Single-cell crop; bone marrow aspirate smear: 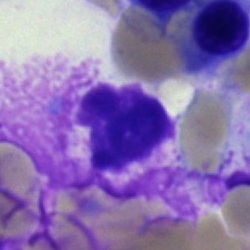 Cell at the center identified as an artifact.